40× oil immersion. Bone marrow smear — 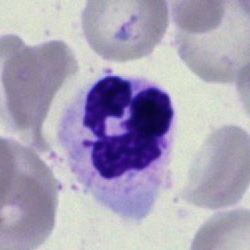

Cell at the center identified as a neutrophil (segmented).